May-Grünwald-Giemsa/Pappenheim stain. Bone marrow aspirate smear.
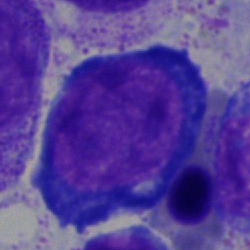
Morphology — nucleated red cell.